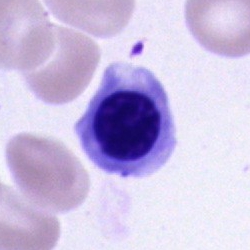
Q: Identify the cell.
A: It is a nucleated red cell.